Bone marrow aspirate smear:
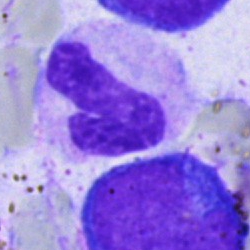 Stab cell.